Image size 250×250; bone marrow smear: 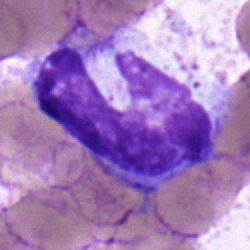
Morphology — stab cell.